Bone marrow smear: 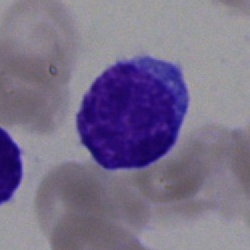
Cell type: lymphocyte.